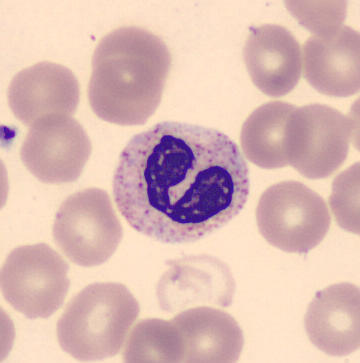 The cell is neutrophil (segmented).

Acquisition: Peripheral blood film; May-Grünwald-Giemsa-stained; CellaVision DM96 digital cell image.